Bone marrow aspirate smear.
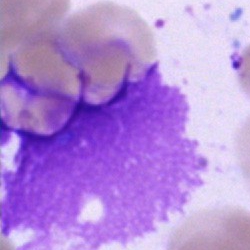

Specimen: bone marrow aspirate smear.
Cell type: artefact.